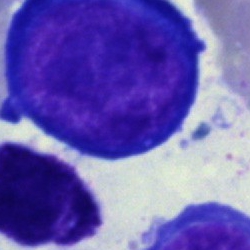

This is a pronormoblast.